Peripheral blood smear · Romanowsky stain · field centered on one cell.
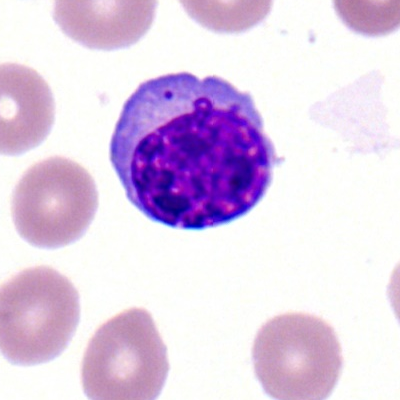{"cell_type": "lymphocyte", "lineage": "lymphoid"}